250×250 · bone marrow smear — 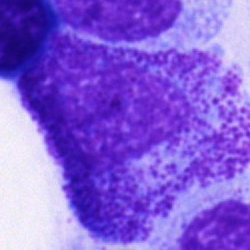
Morphology consistent with a progranulocyte.